Bone marrow smear — 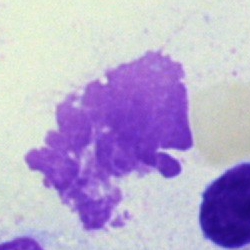

The cell type is artifact.